Bone marrow aspirate smear:
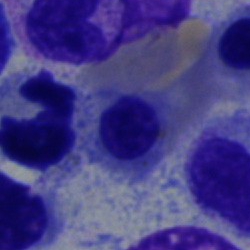
Nucleated red blood cell.